Bone marrow aspirate smear · May-Grünwald-Giemsa/Pappenheim stain · cropped around one cell
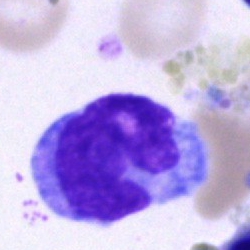 Morphological class = monocyte.